Bone marrow smear: 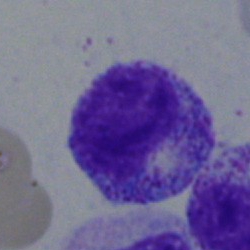Specimen: bone marrow smear.
Cell type: myelocyte.